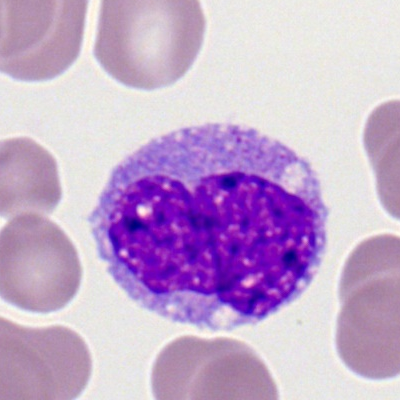 A monocyte.